Bone marrow smear — 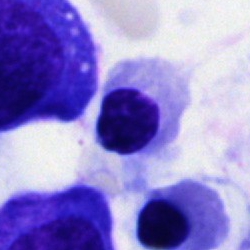
An erythroblast.